Peripheral blood film: 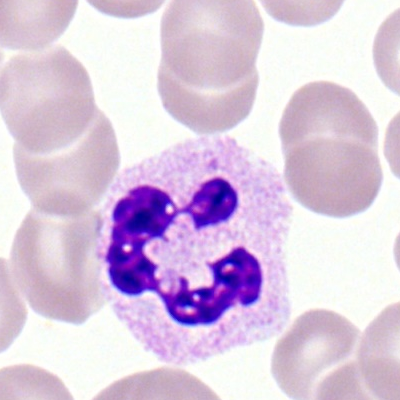
{"cell_type": "neutrophil (segmented)", "lineage": "myeloid"}